May-Grünwald-Giemsa stain. Bone marrow smear.
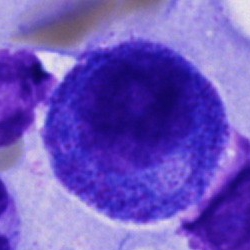
A progranulocyte.